Bone marrow smear · 40× objective, oil immersion · May-Grünwald-Giemsa stain
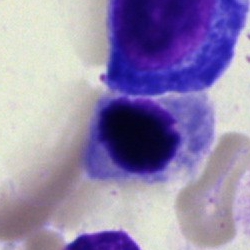
Morphology → nucleated red cell.